Bone marrow aspirate smear: 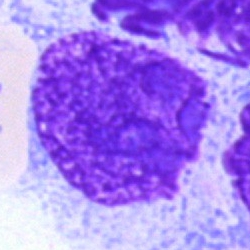 Cell: artefact.